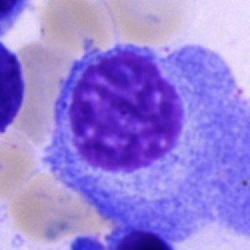

Impression → plasmacyte.